Bone marrow aspirate smear:
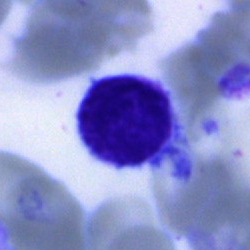The morphological class is lymphocyte.